Bone marrow aspirate smear
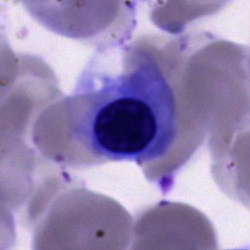 Classification: erythroblast.